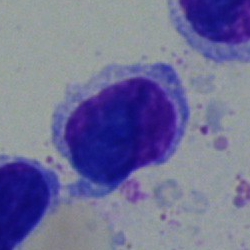Showing a lymphocyte.